Bone marrow aspirate smear
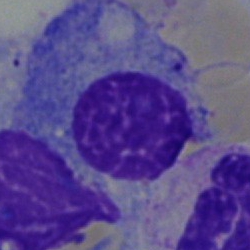

Specimen: bone marrow smear.
Cell: plasma cell.